Cell of interest centered in the field · bone marrow aspirate smear:
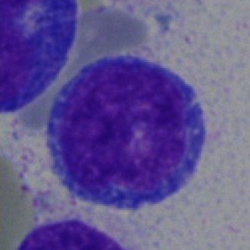
{"cell_type": "normoblast"}